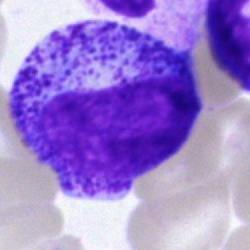 Q: What is the morphological classification of this cell?
A: It is a promyelocyte.